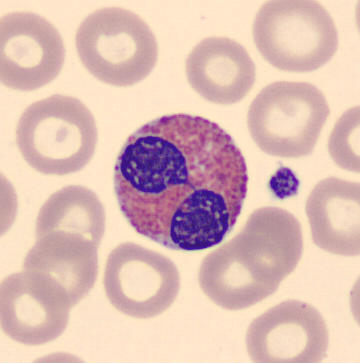
Eosinophilic granulocyte.
Peripheral blood film.